Bone marrow aspirate smear
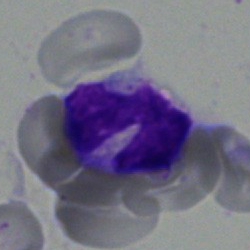

The morphological class is band-form neutrophil.